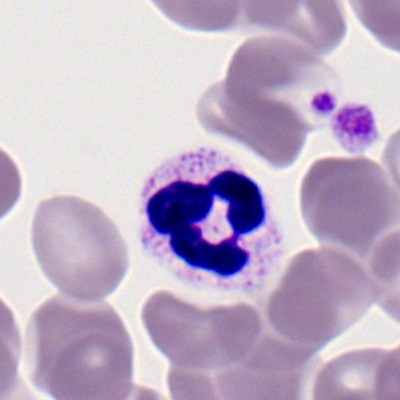

Morphological class: neutrophil (segmented).